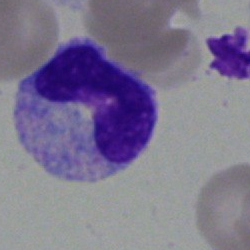
{"cell_type": "neutrophil (band)", "lineage": "myeloid"}